Peripheral blood smear.
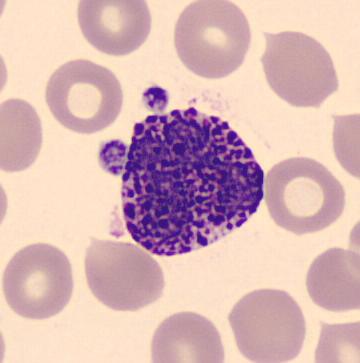 Q: Which cell type is shown here?
A: Basophilic granulocyte.